Bone marrow smear.
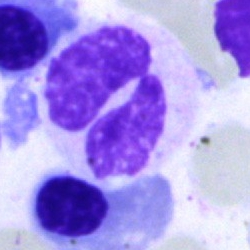
Cell = polymorphonuclear neutrophil.